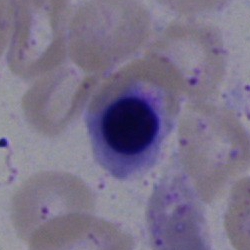 {"cell_type": "normoblast", "lineage": "erythroid"}